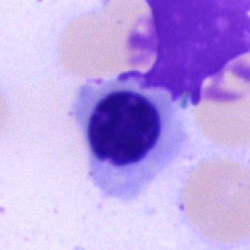

A normoblast.